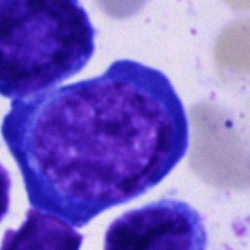

A proerythroblast on a bone marrow smear.